Bone marrow aspirate smear
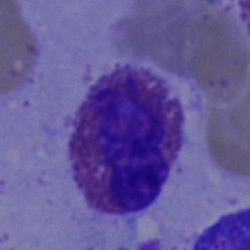Specimen: bone marrow aspirate smear.
Classification: eosinophilic granulocyte.